Bone marrow aspirate smear; 40× objective, oil immersion; May-Grünwald-Giemsa/Pappenheim stain
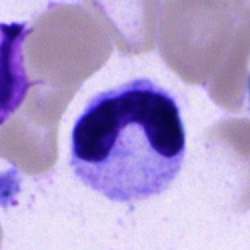
Q: What is the morphological classification of this cell?
A: Band neutrophil.